Bone marrow smear:
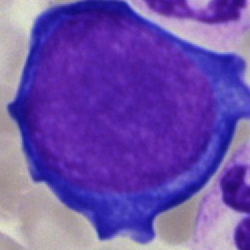 Morphology — pronormoblast.